Bone marrow aspirate smear. 250×250:
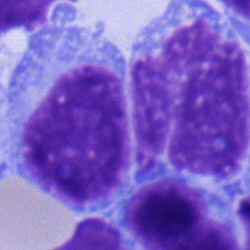
Specimen: bone marrow smear.
Classification: lymphocyte.